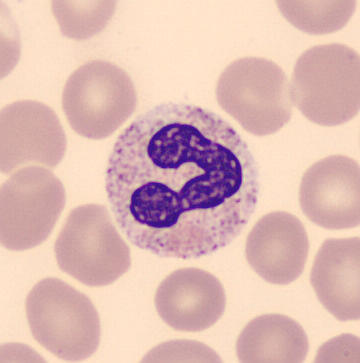

Cell = segmented neutrophil.

Peripheral blood smear. 360 by 363 pixels.